Bone marrow aspirate smear. Brightfield microscopy, 40× oil immersion
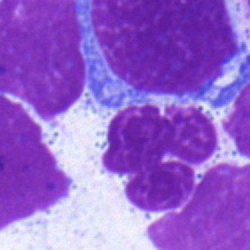
The cell shown is a neutrophil (segmented).